Bone marrow aspirate smear — 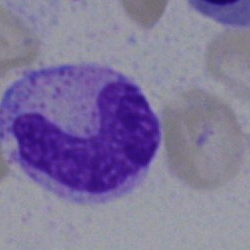 Classification: stab cell.